Peripheral blood film; Romanowsky stain; 100× objective, oil immersion.
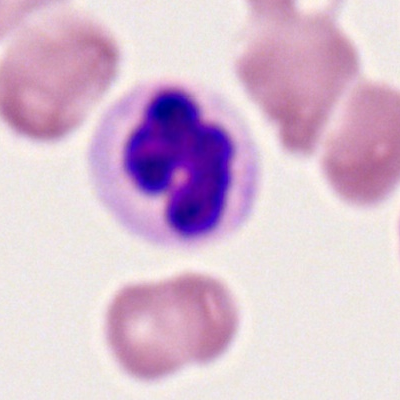 A neutrophil (segmented).